Field centered on one cell; Pappenheim-stained; bone marrow aspirate smear — 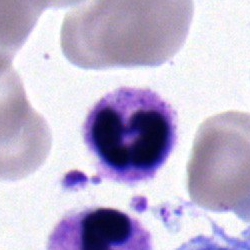Polymorphonuclear neutrophil.